Peripheral blood film: 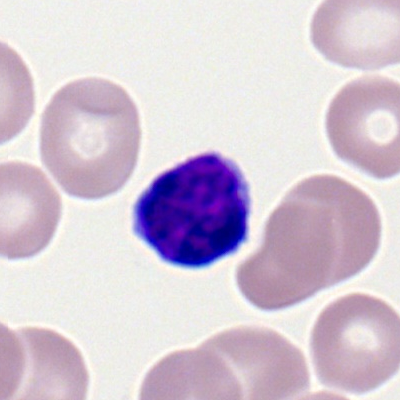Cell at the center identified as a lymphocyte.